250 by 250 pixels; bone marrow smear
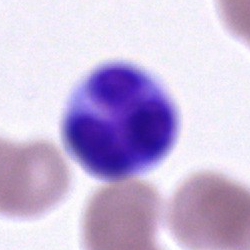Classification: unidentifiable cell.